Pappenheim-stained. Brightfield microscopy, 40× oil immersion. Bone marrow smear:
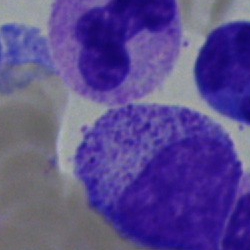

Specimen: bone marrow aspirate smear.
Cell: myelocyte.
Lineage: myeloid.